Brightfield microscopy, 40× oil immersion · single-cell crop · bone marrow smear.
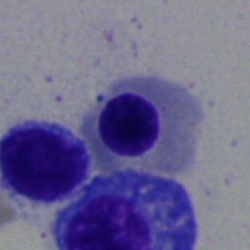 Q: What is the morphological classification of this cell?
A: Erythroblast.